Bone marrow aspirate smear.
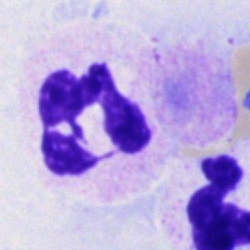The cell shown is a neutrophil (segmented).